Bone marrow smear — 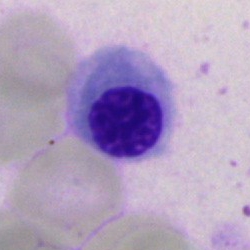 Cell type = nucleated red blood cell.